Peripheral blood film — 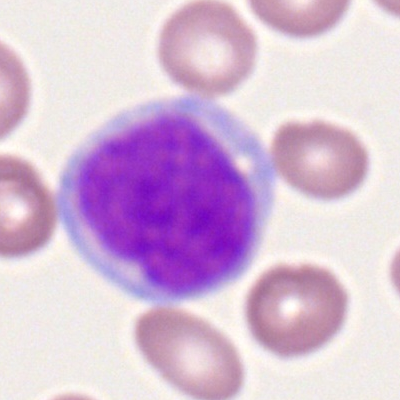Q: Identify the cell.
A: It is a myeloid blast.